Peripheral blood smear.
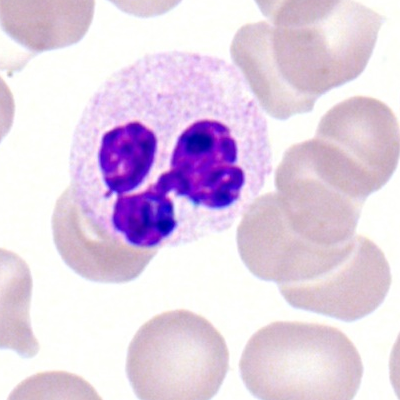

Morphological class = segmented neutrophil.